Peripheral blood film: 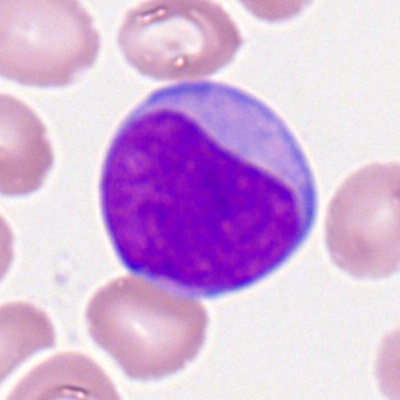
Myeloid blast.